Bone marrow smear; brightfield microscopy, 40× oil immersion; single-cell crop.
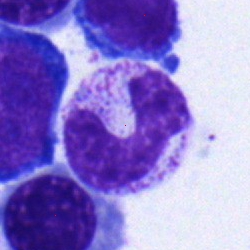
The morphological class is band-form neutrophil.